MGG-stained. Bone marrow aspirate smear. Image size 250×250
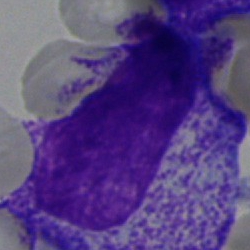

Morphological class = myelocyte.